Bone marrow aspirate smear; single-cell crop; MGG-stained
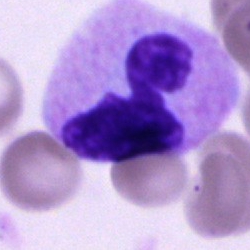

Cell type — segmented neutrophil.